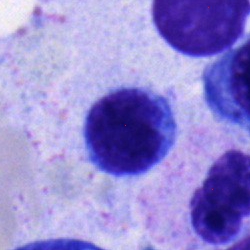
Lymphocyte.